Bone marrow aspirate smear
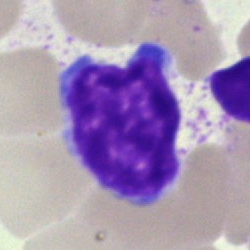Classification: lymphocyte.